Bone marrow aspirate smear:
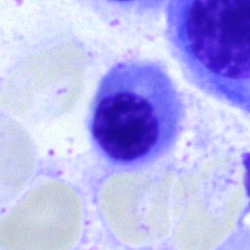 The morphological class is nucleated red cell.